Bone marrow smear · 250 by 250 pixels
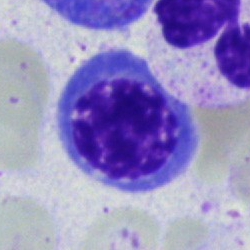

Cell type: normoblast.